May-Grünwald-Giemsa-stained. Peripheral blood smear. Automated cell imaging (CellaVision DM96): 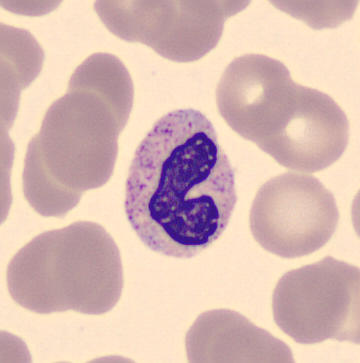

Morphological class — stab cell.